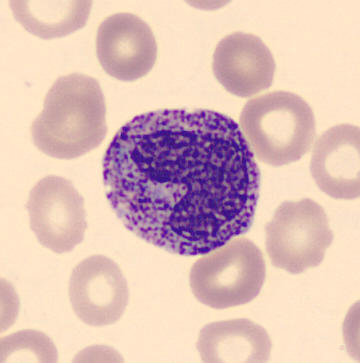
Peripheral blood film.
Morphological class — metamyelocyte.